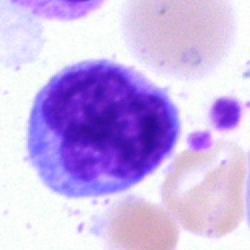
Q: Identify the cell.
A: It is a monocyte.